Bone marrow smear
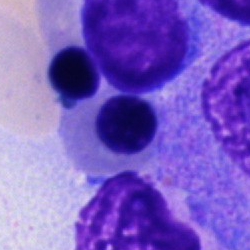

This is a nucleated red cell.